40× objective, oil immersion · field centered on one cell · bone marrow aspirate smear.
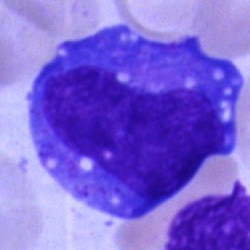
Classification = blast cell.